Bone marrow smear. Image size 250×250. Field centered on one cell — 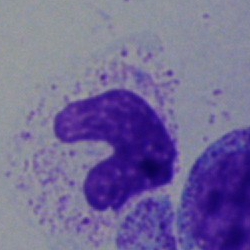
Stab cell.